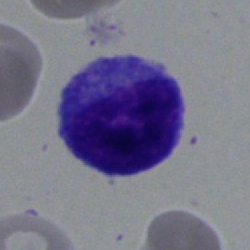

{"cell_type": "myelocyte"}